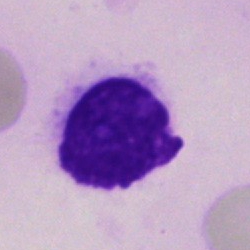
Classification — artifact.